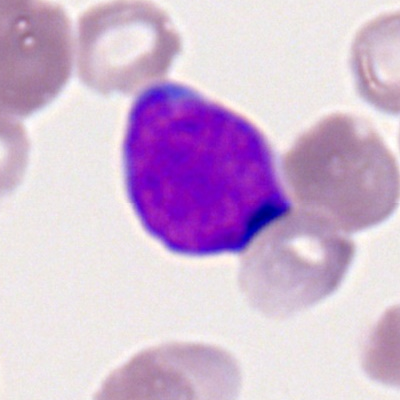A myeloblast on a peripheral blood smear.